Cell of interest centered in the field. Bone marrow aspirate smear — 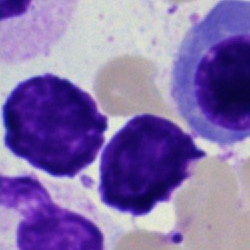Specimen: bone marrow smear.
Cell type: artifact.